Brightfield microscopy, 40× oil immersion; bone marrow aspirate smear
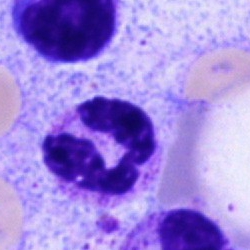Morphology consistent with a polymorphonuclear neutrophil.